Bone marrow smear; Pappenheim-stained: 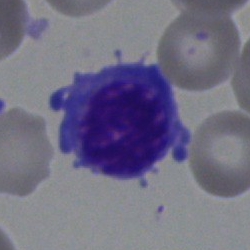Q: What cell is this?
A: This is a nucleated red blood cell.